Bone marrow smear:
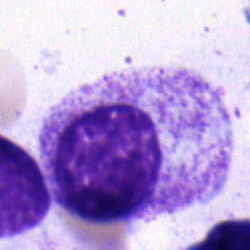
Showing a myelocyte.